Bone marrow aspirate smear — 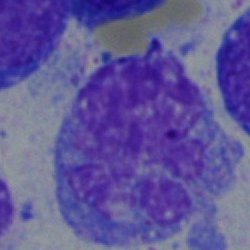
Specimen: bone marrow aspirate smear.
Cell: monocyte.